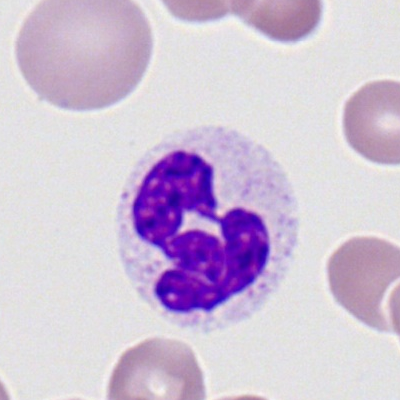

Morphological class: polymorphonuclear neutrophil.